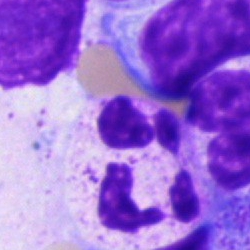Impression — neutrophil (segmented).